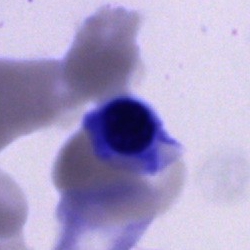 Q: What is the morphological classification of this cell?
A: Unidentifiable cell.